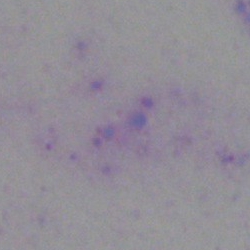 Cell type: artifact.